Bone marrow aspirate smear:
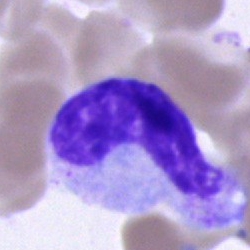Q: Which cell type is shown here?
A: It is a band-form neutrophil.